Bone marrow aspirate smear — 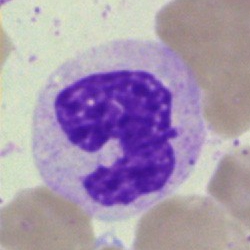 A segmented neutrophil.